M8 digital microscope (Precipoint), 100× oil immersion. Peripheral blood smear:
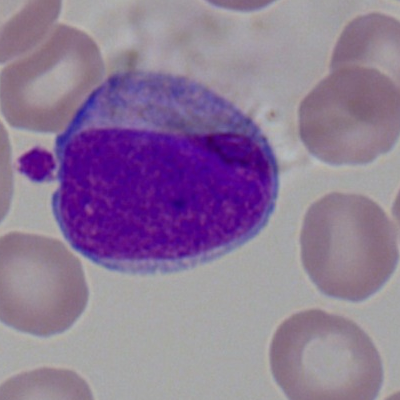

Cell: myeloid blast.